Bone marrow aspirate smear — 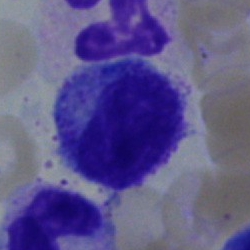
Morphology → myelocyte.